Bone marrow aspirate smear. May-Grünwald-Giemsa/Pappenheim stain. Cropped around one cell — 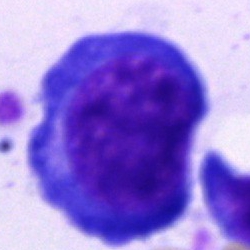Cell type — proerythroblast.